Bone marrow smear — 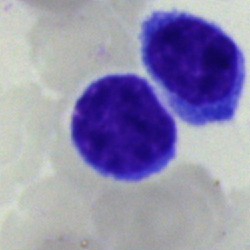
Q: Which cell type is shown here?
A: It is a lymphocyte.